Bone marrow aspirate smear. Field centered on one cell — 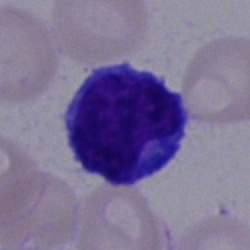
Cell at the center identified as a lymphocyte.